Bone marrow smear.
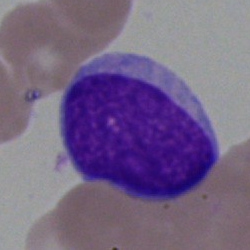

The cell type is blast.